Bone marrow aspirate smear. Single-cell crop.
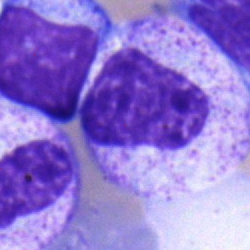 The cell shown is a myelocyte.